Bone marrow aspirate smear:
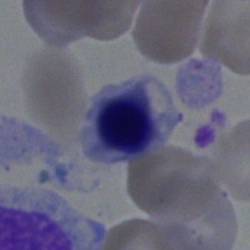
Cell type: normoblast.